40× objective, oil immersion; 250 by 250 pixels; bone marrow smear — 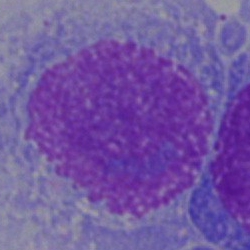The classification is blast.